Bone marrow aspirate smear · May-Grünwald-Giemsa stain:
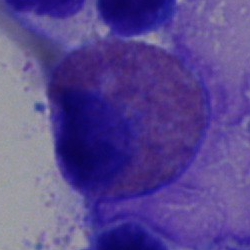Q: What is the morphological classification of this cell?
A: It is an eosinophilic granulocyte.